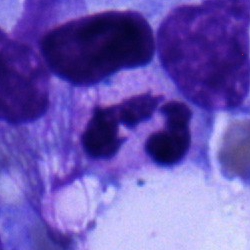
Neutrophil (segmented).